Bone marrow smear; Pappenheim-stained; brightfield, 40× oil-immersion objective — 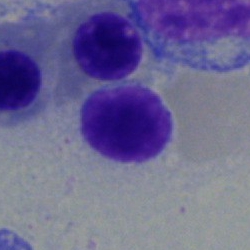
This is a lymphocyte.